Cropped around one cell; bone marrow smear; 250×250 px — 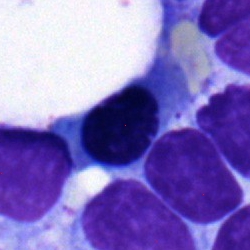

Cell at the center identified as an erythroblast.